Bone marrow aspirate smear — 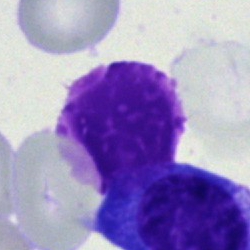
Impression — artifact.